May-Grünwald-Giemsa/Pappenheim stain; 250 by 250 pixels; bone marrow smear — 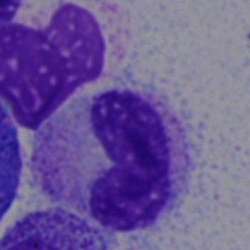Morphology consistent with a band neutrophil.